Bone marrow aspirate smear; May-Grünwald-Giemsa/Pappenheim stain
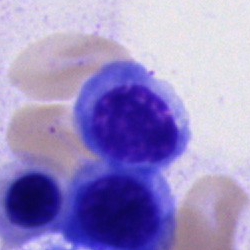
Q: Identify the cell.
A: Nucleated red cell.